Bone marrow smear. 250 by 250 pixels. May-Grünwald-Giemsa/Pappenheim stain: 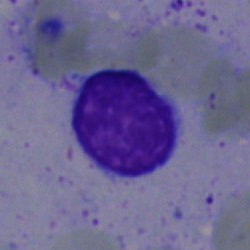 Cell at the center identified as a lymphocyte.